Bone marrow aspirate smear.
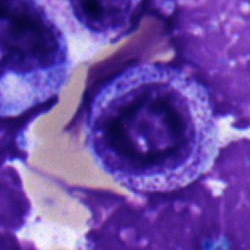
Impression — myelocyte.